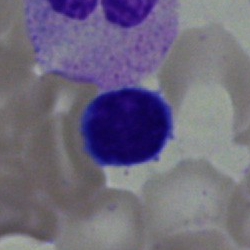 Morphological class: lymphocyte.